250 by 250 pixels. Single-cell crop. Bone marrow smear
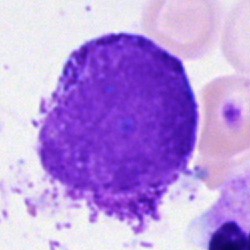 Q: What is shown here?
A: Artifact.